Bone marrow aspirate smear — 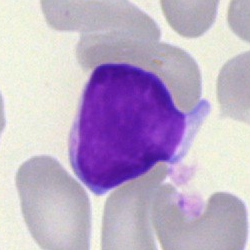

Showing a lymphocyte.